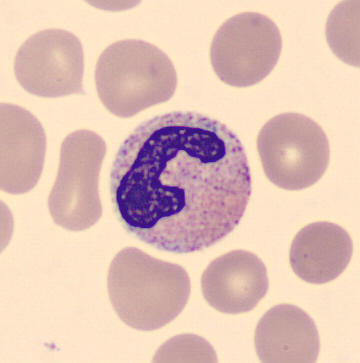 Morphology consistent with a band-form neutrophil.